Bone marrow aspirate smear; field centered on one cell; brightfield microscopy, 40× oil immersion:
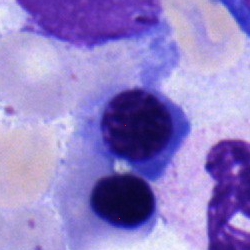

Showing a nucleated red blood cell.